Bone marrow smear — 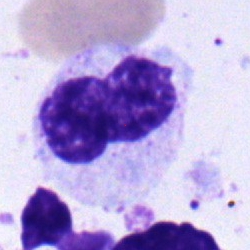The cell is metamyelocyte.